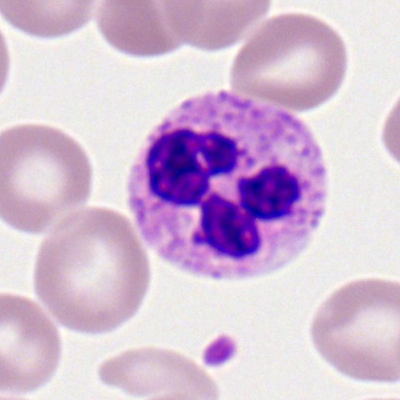
Specimen: peripheral blood film.
Morphological class: neutrophil (segmented).
Lineage: myeloid.